Bone marrow aspirate smear
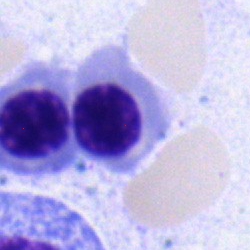
Morphology → nucleated red cell.